Bone marrow smear: 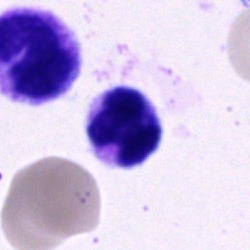
Cell — segmented neutrophil.